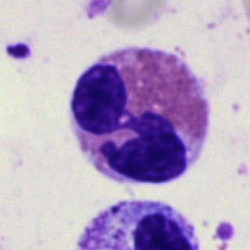
Impression — eosinophil.